Bone marrow smear:
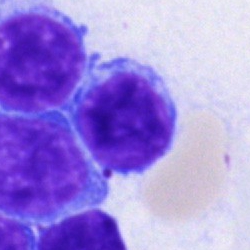

{"cell_type": "lymphocyte"}